Bone marrow aspirate smear: 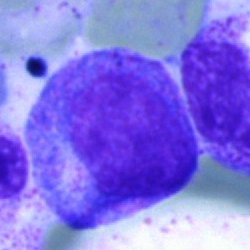Cell at the center identified as a promyelocyte.